Bone marrow smear.
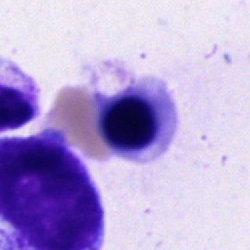

Q: What type of cell is this?
A: This is a normoblast.